Peripheral blood film. Romanowsky stain: 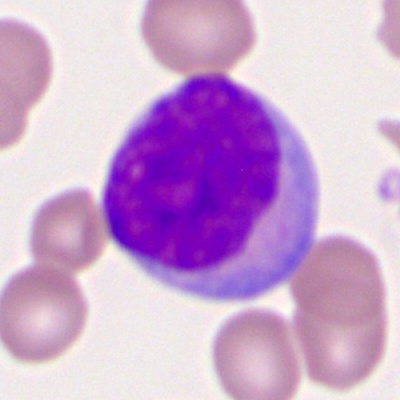

Myeloid blast.